Bone marrow aspirate smear: 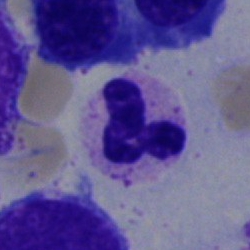 Cell type: neutrophil (segmented).